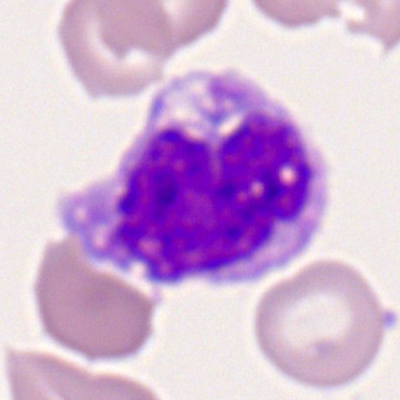
Q: What type of cell is this?
A: A monocyte.